May-Grünwald-Giemsa/Pappenheim stain · bone marrow smear — 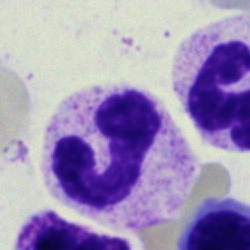 The classification is neutrophil (segmented).